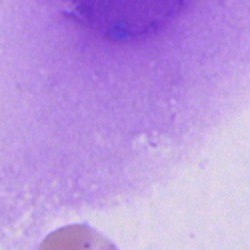 Q: What is shown here?
A: It is an artefact.